Bone marrow aspirate smear · Pappenheim-stained — 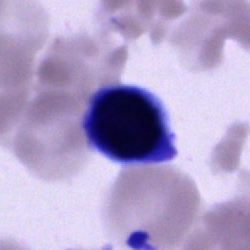 Specimen: bone marrow aspirate smear.
Cell: unidentifiable cell.